Peripheral blood smear.
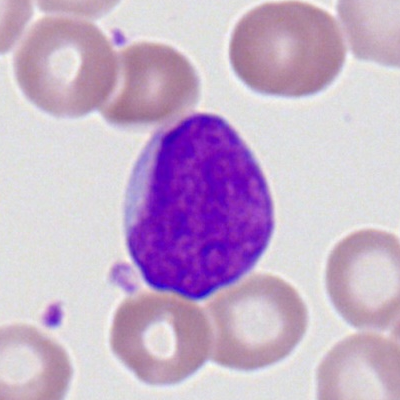 Classification — myeloblast.